May-Grünwald-Giemsa stain. Bone marrow aspirate smear
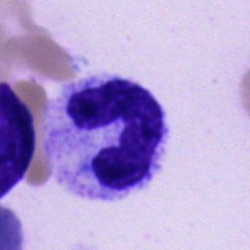

Q: What type of cell is this?
A: It is a band-form neutrophil.